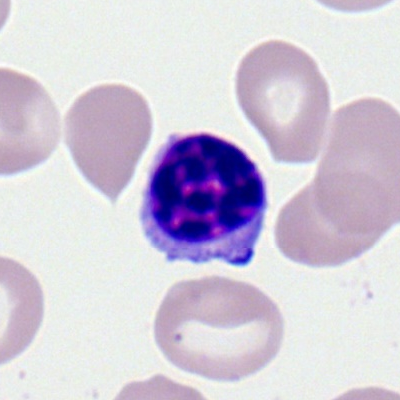

Cell at the center identified as a lymphocyte.